Peripheral blood smear — 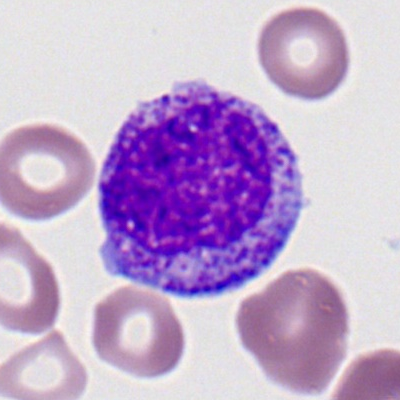Myelocyte.